Peripheral blood smear — 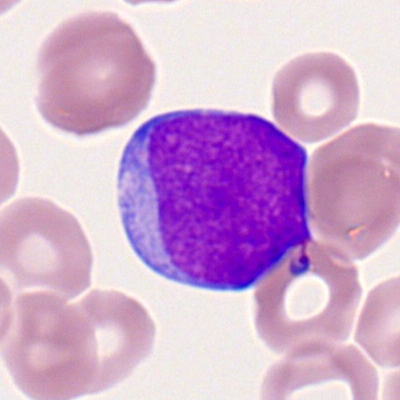

{"cell_type": "myeloblast", "lineage": "myeloid"}